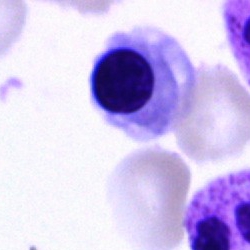Specimen: bone marrow aspirate smear.
Morphological class: nucleated red cell.